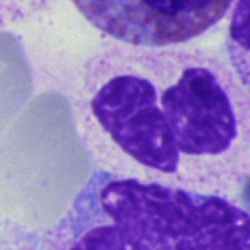
Single-cell crop from a bone marrow smear: polymorphonuclear neutrophil.